Bone marrow smear · single-cell crop — 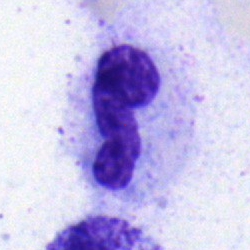Classification: neutrophil (band).